Bone marrow aspirate smear: 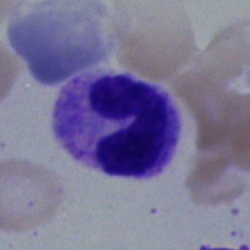
Impression → stab cell.